Bone marrow smear — 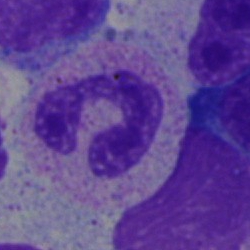Impression → segmented neutrophil.